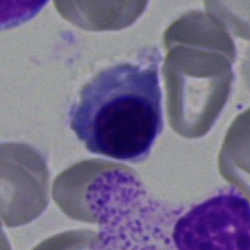Impression → nucleated red cell.